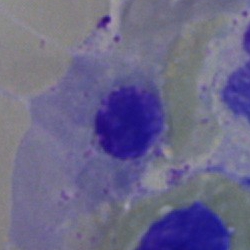

Morphology consistent with an erythroblast.